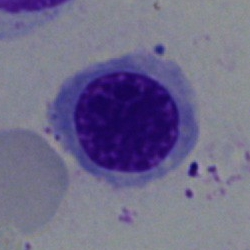
The classification is normoblast.